Image size 250×250. Bone marrow smear.
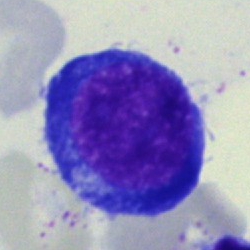 The morphological class is erythroblast.